Bone marrow smear:
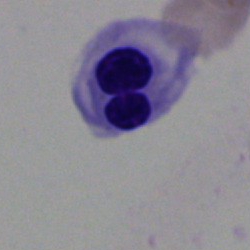
{"cell_type": "erythroblast", "lineage": "erythroid"}